Image size 250×250; bone marrow smear — 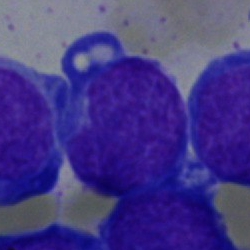
A blast cell.